Bone marrow aspirate smear:
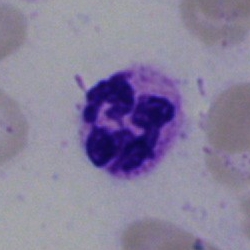 Morphological class — polymorphonuclear neutrophil.